Pappenheim-stained. Bone marrow smear. Field centered on one cell
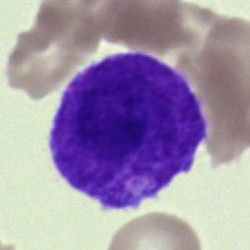

Blast.